250 by 250 pixels; bone marrow smear:
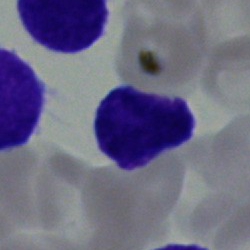Q: What type of cell is this?
A: This is a lymphocyte.